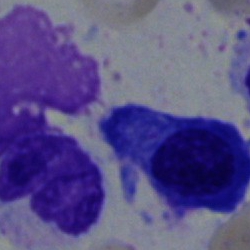
{"cell_type": "plasma cell", "lineage": "lymphoid"}